Bone marrow smear. May-Grünwald-Giemsa/Pappenheim stain. Brightfield microscopy, 40× oil immersion: 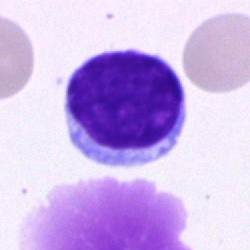
The cell shown is a lymphocyte.